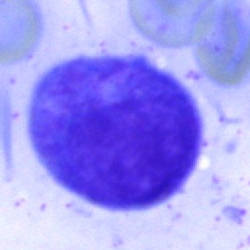Morphological class — progranulocyte.